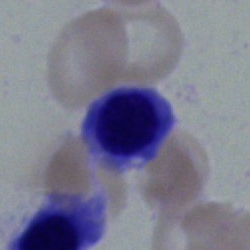

Showing a normoblast.